Peripheral blood film. Single-cell crop:
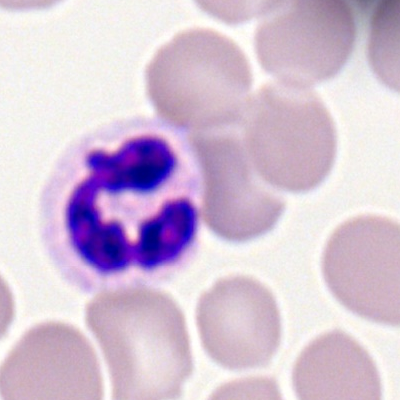 Cell type = polymorphonuclear neutrophil.